Bone marrow smear.
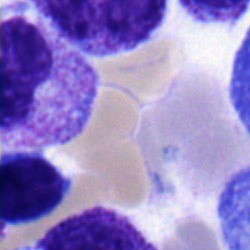
Showing a neutrophil (band).